Romanowsky stain; peripheral blood smear:
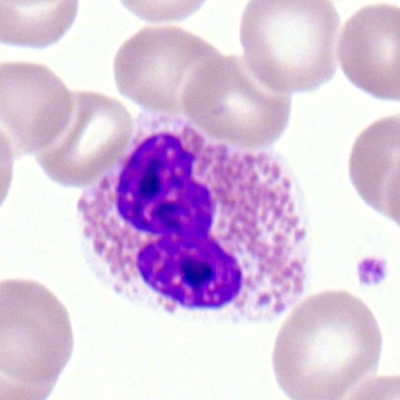
Specimen: peripheral blood film.
Cell type: eosinophilic granulocyte.